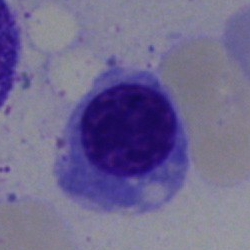
Single-cell crop from a bone marrow smear: erythroblast.